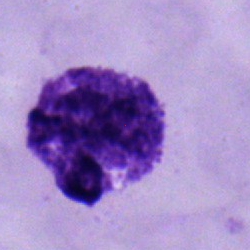

Cell — segmented neutrophil.